Bone marrow aspirate smear:
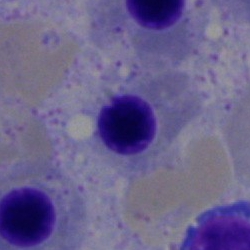

This is a nucleated red blood cell.